Bone marrow aspirate smear:
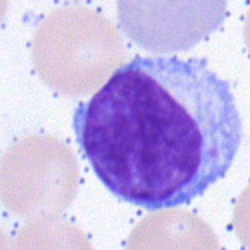 Cell — lymphocyte.